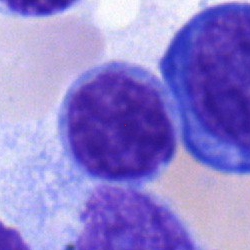 Morphology — lymphocyte.